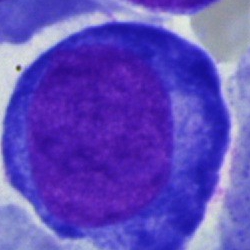The cell type is pronormoblast.